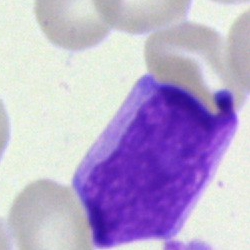Morphology → blast.